Bone marrow smear
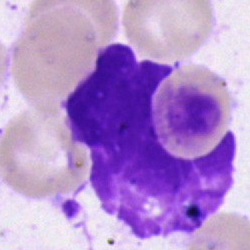

Q: What is shown here?
A: An artefact.